Brightfield, 40× oil-immersion objective. May-Grünwald-Giemsa stain. Bone marrow aspirate smear: 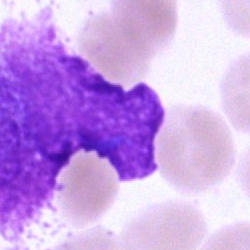 This is an artifact.